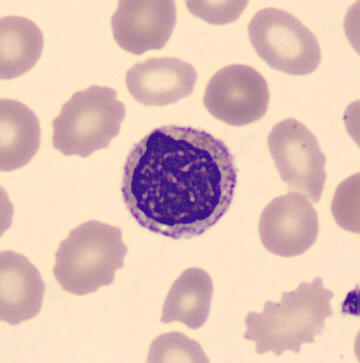Morphology → myelocyte.